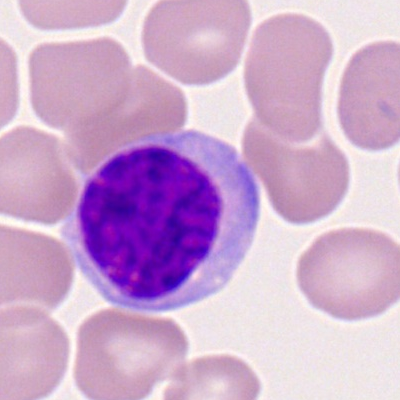 Classification: lymphocyte.